Peripheral blood smear. 400×400 px.
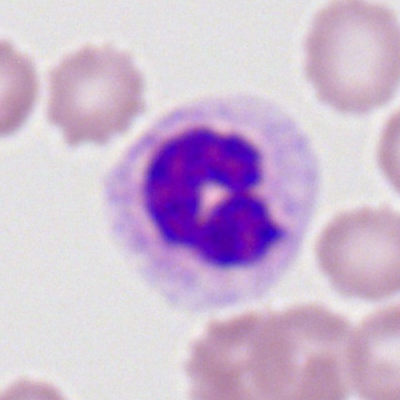

Q: Identify the cell.
A: This is a segmented neutrophil.